Cell of interest centered in the field. Bone marrow smear:
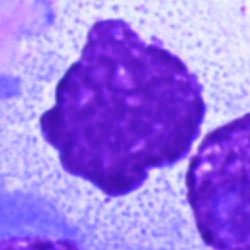

This is an artifact.